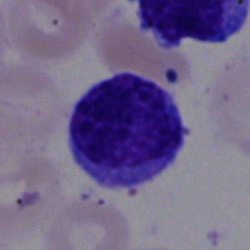
Specimen: bone marrow aspirate smear.
Cell type: lymphocyte.
Lineage: lymphoid.